Peripheral blood smear
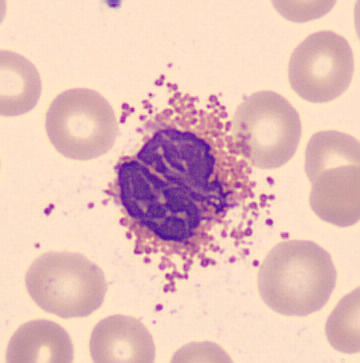

The cell type is eosinophil.